Bone marrow aspirate smear: 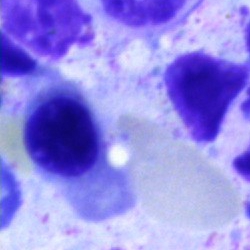{"cell_type": "nucleated red blood cell", "lineage": "erythroid"}